Bone marrow smear
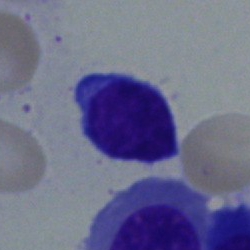
Lymphocyte.